Bone marrow smear
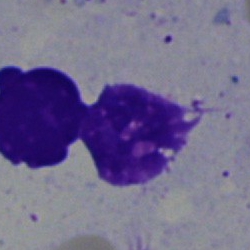 Q: What is shown here?
A: An artefact.